Bone marrow smear.
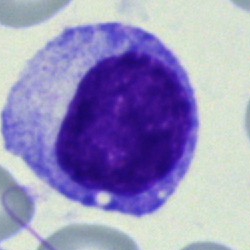
Morphology — progranulocyte.